Bone marrow aspirate smear. Brightfield microscopy, 40× oil immersion.
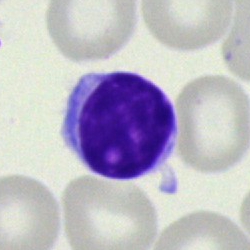This is a lymphocyte.